Cell of interest centered in the field. Bone marrow aspirate smear: 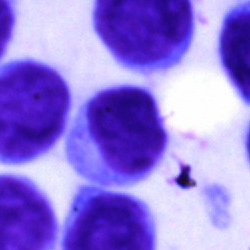
Impression → lymphocyte.